Bone marrow smear · cell of interest centered in the field.
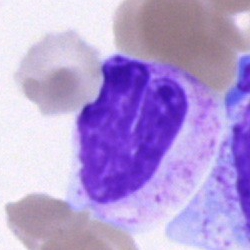

The cell type is unidentifiable cell.